250 by 250 pixels. Bone marrow aspirate smear — 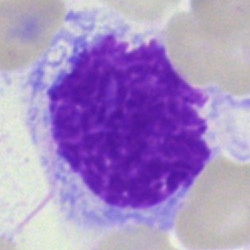 Q: What is shown here?
A: This is an artifact.